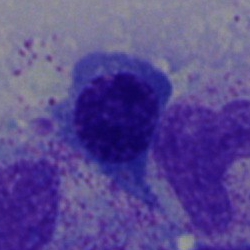 Nucleated red cell.